Field centered on one cell. Peripheral blood smear
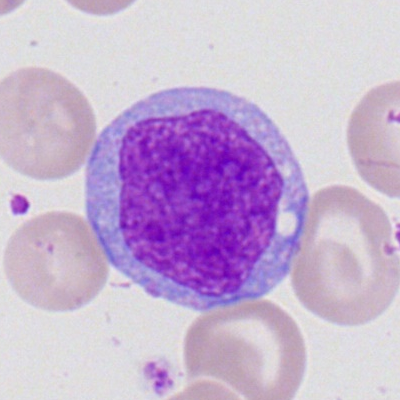 Q: What cell is this?
A: This is a myeloid blast.